Bone marrow smear: 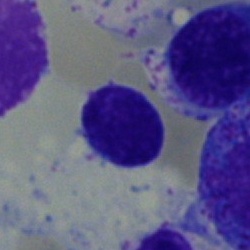
Q: What is shown here?
A: Lymphocyte.